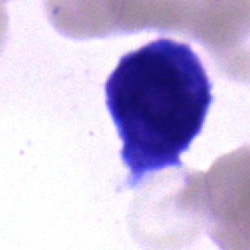{"cell_type": "lymphocyte"}